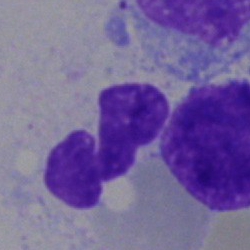

Morphology consistent with a polymorphonuclear neutrophil.